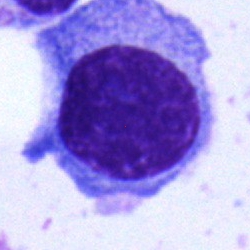
This is a plasma cell.